Peripheral blood film: 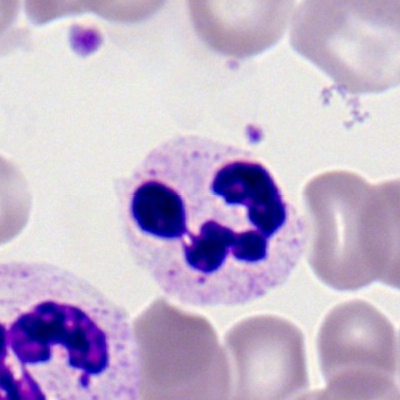Q: Which cell type is shown here?
A: A segmented neutrophil.